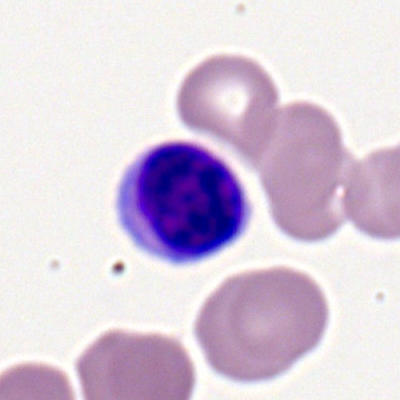Q: What cell is this?
A: It is a typical lymphocyte.